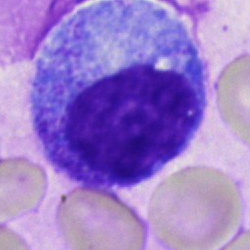

A promyelocyte on a bone marrow smear.